Bone marrow aspirate smear. 250×250. 40× oil immersion
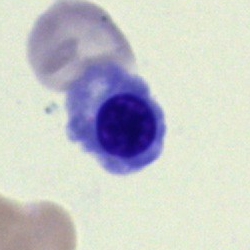

Morphology consistent with an erythroblast.